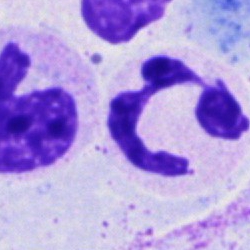

This is a neutrophil (segmented).